Bone marrow aspirate smear. Image size 250×250 — 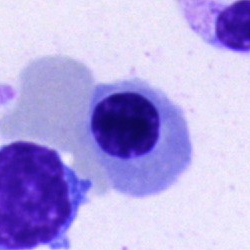

Morphology consistent with a normoblast.